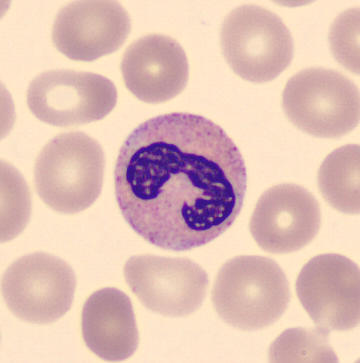 Q: Identify the cell.
A: Stab cell.

Image: Peripheral blood smear.